Bone marrow aspirate smear
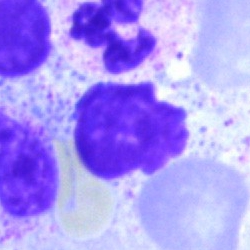
Morphology → artefact.